Bone marrow smear:
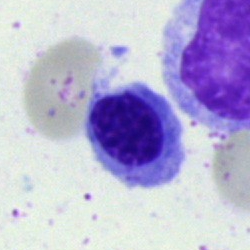

Specimen: bone marrow smear.
Morphological class: normoblast.
Lineage: erythroid.